Bone marrow smear — 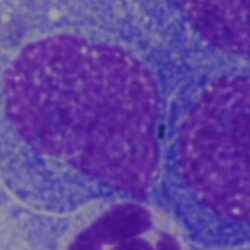

Classification: blast cell.